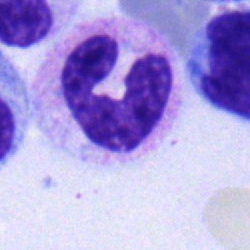Morphology → polymorphonuclear neutrophil.